Bone marrow aspirate smear — 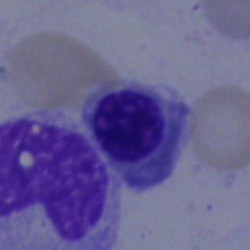
Normoblast.